Bone marrow aspirate smear; 40× objective, oil immersion
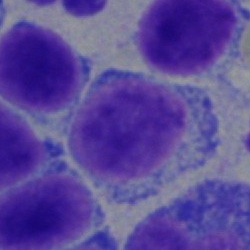
Lymphocyte.